Image size 250×250 · bone marrow smear · brightfield microscopy, 40× oil immersion — 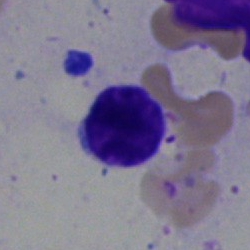
Specimen: bone marrow smear.
Cell: lymphocyte.